Single-cell crop · bone marrow aspirate smear
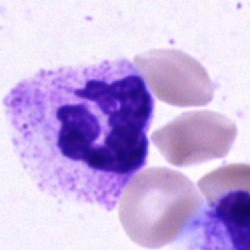

Q: What is the morphological classification of this cell?
A: It is a segmented neutrophil.